Bone marrow smear — 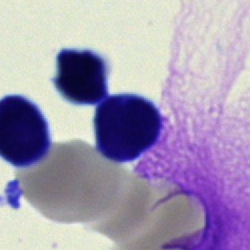A lymphocyte.